Peripheral blood smear.
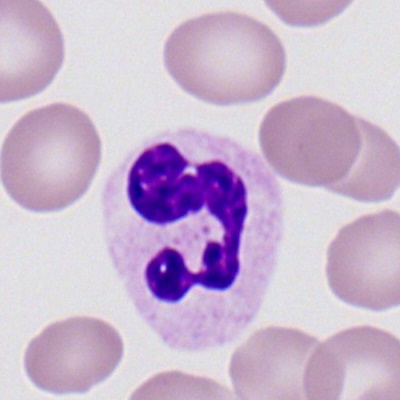

Cell at the center identified as a neutrophil (segmented).